Bone marrow aspirate smear.
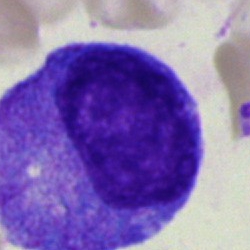Q: Identify the cell.
A: A progranulocyte.